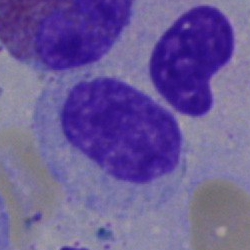
Artefact.